Bone marrow aspirate smear. Cell of interest centered in the field
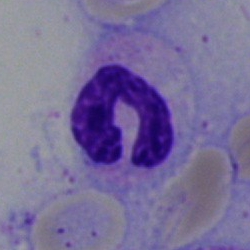Q: Identify the cell.
A: It is a neutrophil (segmented).